40× oil immersion. Bone marrow aspirate smear. Single-cell crop:
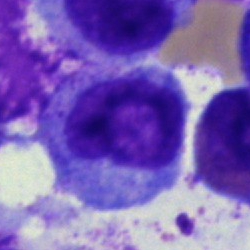 Q: Identify the cell.
A: This is a myelocyte.